Peripheral blood film — 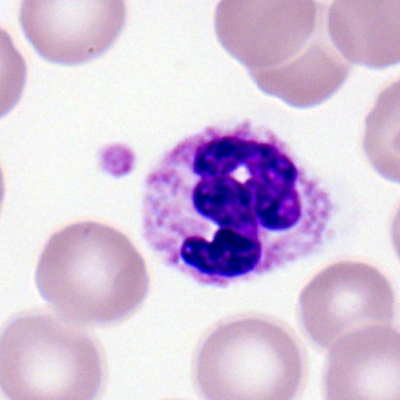

Q: What is shown here?
A: This is a segmented neutrophil.